Bone marrow smear · field centered on one cell.
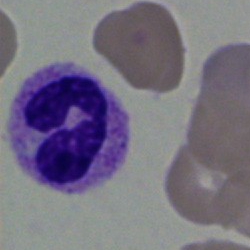Morphological class = segmented neutrophil.